Bone marrow smear:
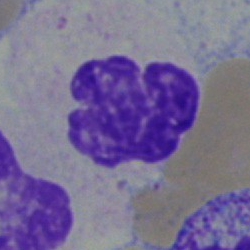
This is a segmented neutrophil.